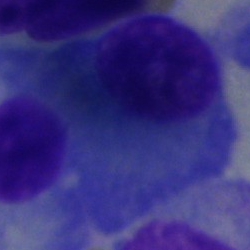 Morphology consistent with a plasma cell.